Bone marrow smear; brightfield microscopy, 40× oil immersion; 250×250 px: 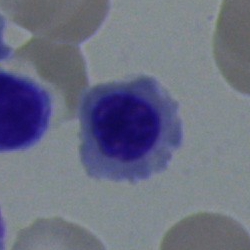
Morphology consistent with a normoblast.